Cell of interest centered in the field. Bone marrow smear:
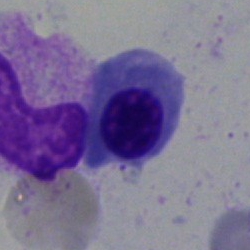
Showing a nucleated red cell.